Bone marrow aspirate smear — 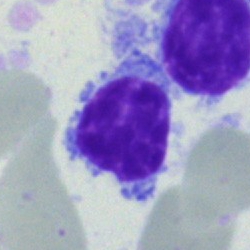

Q: What is shown here?
A: It is a lymphocyte.